Brightfield, 40× oil-immersion objective; field centered on one cell; bone marrow smear: 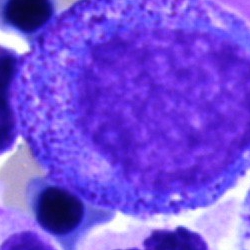

Cell at the center identified as a promyelocyte.